Image size 250×250; bone marrow smear: 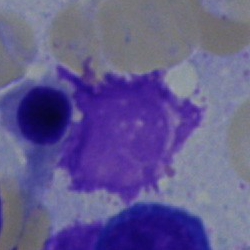 Specimen: bone marrow smear.
Cell: nucleated red cell.